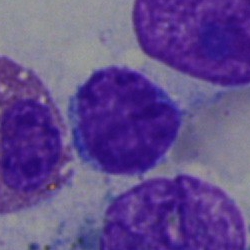
Lymphocyte.